Brightfield microscopy, 40× oil immersion · bone marrow smear · image size 250×250:
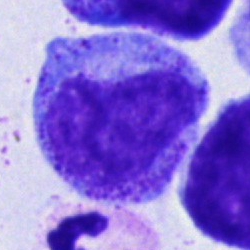
Q: Which cell type is shown here?
A: Promyelocyte.